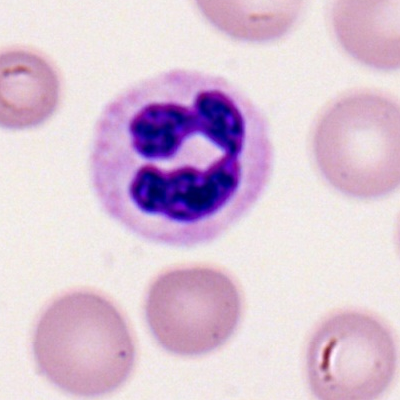 Morphological class = polymorphonuclear neutrophil.